Brightfield, 40× oil-immersion objective. Single-cell crop. Bone marrow aspirate smear
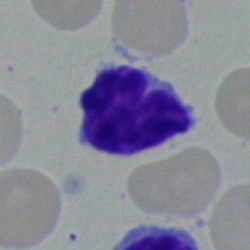

Cell: lymphocyte.